Peripheral blood smear.
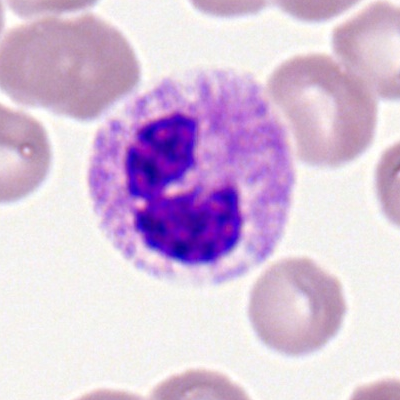Q: What type of cell is this?
A: It is a neutrophil (segmented).